Bone marrow aspirate smear; 40× objective, oil immersion.
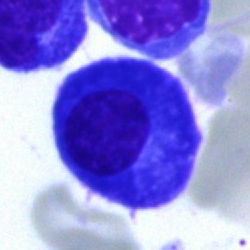

Cell = plasmacyte.